Cropped around one cell; bone marrow aspirate smear
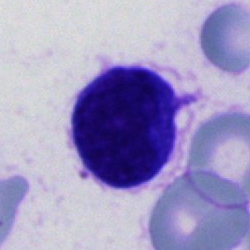Showing an unidentifiable cell.